Image size 250×250. 40× objective, oil immersion. Bone marrow smear
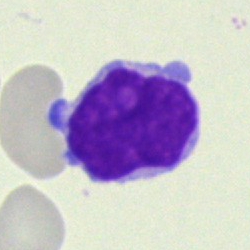The cell type is lymphocyte.